Bone marrow aspirate smear
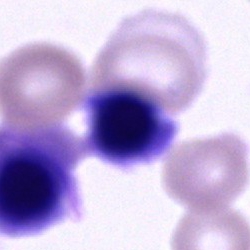Classification: unidentifiable cell.